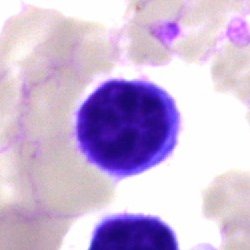

A lymphocyte on a bone marrow smear.